Bone marrow smear: 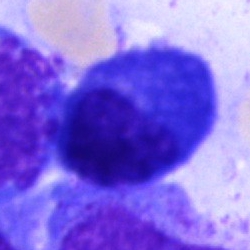
This is a plasmacyte.